Bone marrow smear; cropped around one cell: 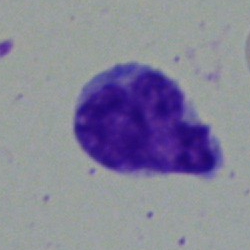

Specimen: bone marrow smear.
Classification: monocyte.